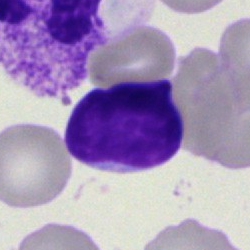 Morphology consistent with a lymphocyte.